250×250 · bone marrow aspirate smear
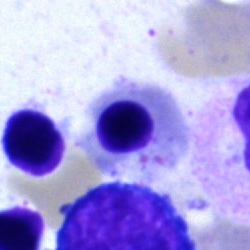
This is a nucleated red blood cell.